Pappenheim-stained; bone marrow aspirate smear
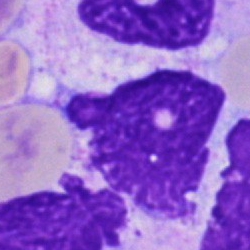Artifact.